Bone marrow smear — 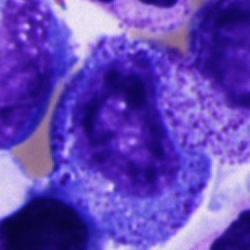
Q: What is the morphological classification of this cell?
A: Progranulocyte.